Bone marrow smear:
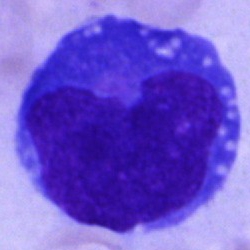Showing a blast.